Bone marrow aspirate smear
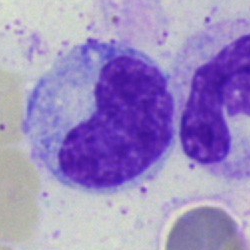Q: Which cell type is shown here?
A: Metamyelocyte.